Bone marrow aspirate smear: 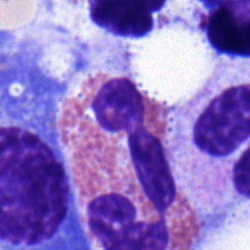 Classification: eosinophil.